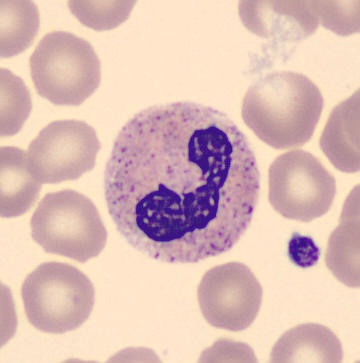

Peripheral blood film, cell at the center — segmented neutrophil.